Bone marrow smear.
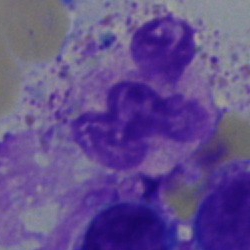

The classification is neutrophil (segmented).